Bone marrow aspirate smear
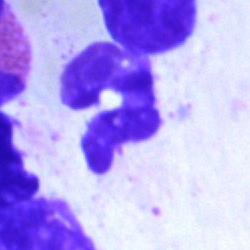
Q: What is the morphological classification of this cell?
A: This is a polymorphonuclear neutrophil.